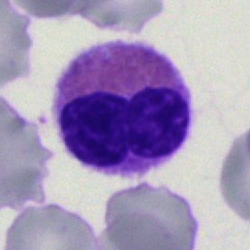
Specimen: bone marrow smear.
Classification: eosinophilic granulocyte.
Lineage: myeloid.